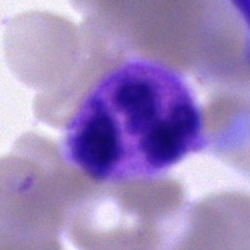Cell: neutrophil (segmented).